Bone marrow smear. Cell of interest centered in the field:
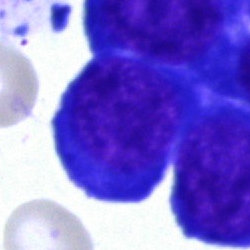 The cell type is nucleated red cell.